Bone marrow smear. MGG-stained — 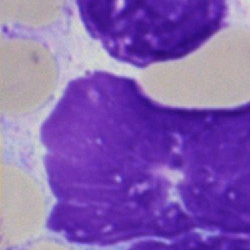
Morphological class — artefact.